Bone marrow aspirate smear
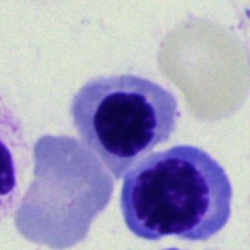Cell = nucleated red blood cell.